Bone marrow smear — 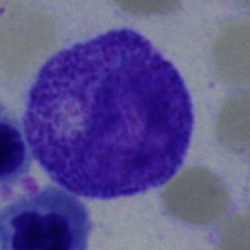

The cell shown is a promyelocyte.